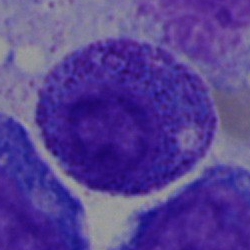

Showing a myelocyte.